Image size 250×250. Bone marrow aspirate smear. May-Grünwald-Giemsa/Pappenheim stain.
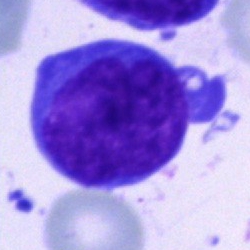
Morphology consistent with a blast cell.